40× objective, oil immersion. Bone marrow smear:
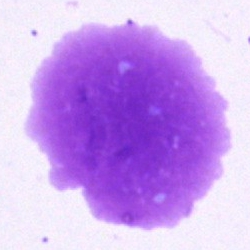

Q: What is shown here?
A: Artifact.